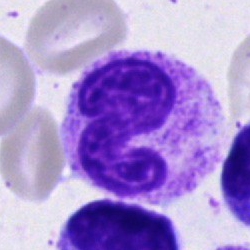
Showing a band-form neutrophil.